Bone marrow aspirate smear — 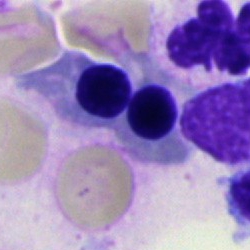
Specimen: bone marrow smear.
Cell type: nucleated red blood cell.
Lineage: erythroid.